Bone marrow smear. May-Grünwald-Giemsa stain:
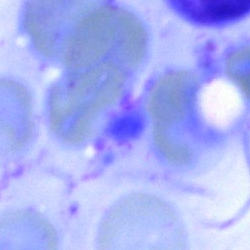Cell at the center identified as an artefact.